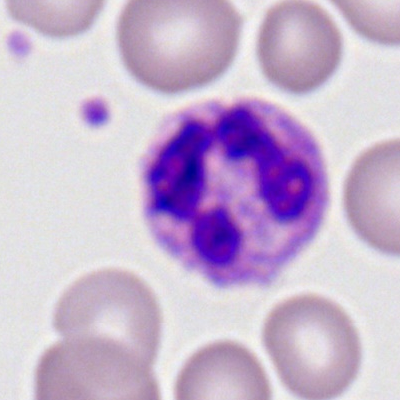

Morphological class = segmented neutrophil.